Bone marrow aspirate smear
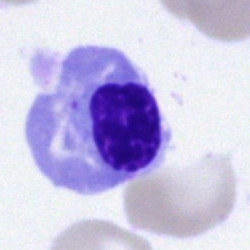 Nucleated red blood cell.